Bone marrow aspirate smear
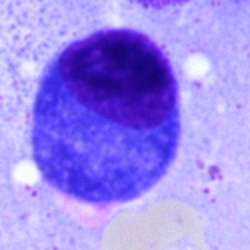

Q: Which cell type is shown here?
A: This is a plasma cell.